May-Grünwald-Giemsa stain · bone marrow smear.
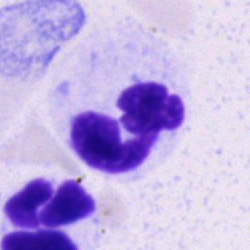Cell at the center identified as a neutrophil (segmented).